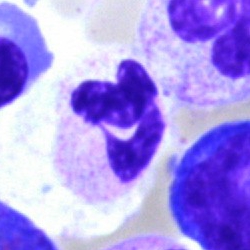

This is a polymorphonuclear neutrophil.